Bone marrow smear — 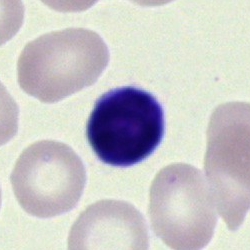 Specimen: bone marrow smear.
Cell: lymphocyte.
Lineage: lymphoid.